Romanowsky-stained; peripheral blood film; 100× oil immersion.
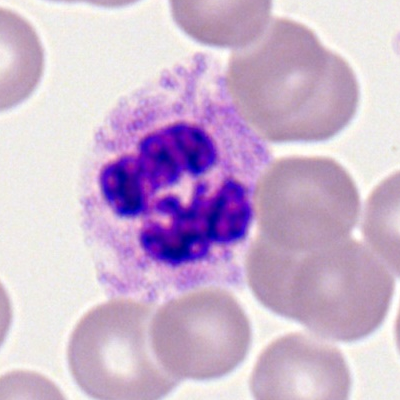

Morphology — segmented neutrophil.